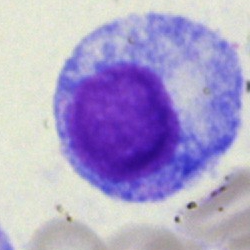
Bone marrow smear showing a promyelocyte.